Bone marrow smear:
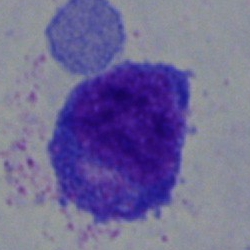

Q: Identify the cell.
A: It is a promyelocyte.